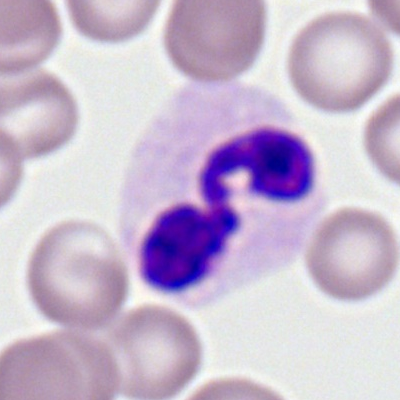
Classification = segmented neutrophil.